Field centered on one cell. Bone marrow aspirate smear
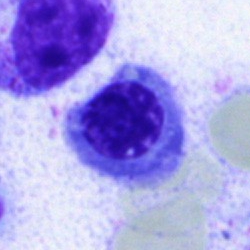

Showing a normoblast.